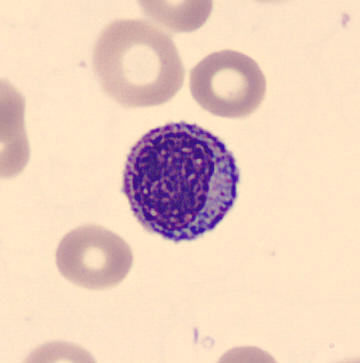

Classification = myelocyte.